Bone marrow aspirate smear: 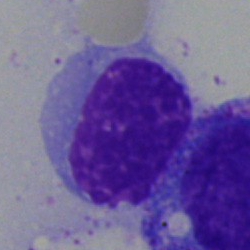

Normoblast.